Bone marrow smear: 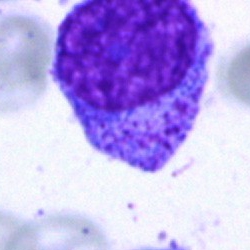

Cell — progranulocyte.